Bone marrow aspirate smear.
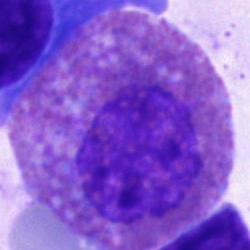 Q: Which cell type is shown here?
A: It is an eosinophilic granulocyte.